250 by 250 pixels; bone marrow smear: 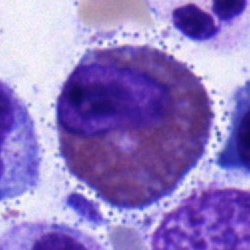Q: What is the morphological classification of this cell?
A: Eosinophil.